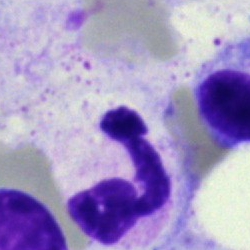

The cell type is segmented neutrophil.